Bone marrow smear.
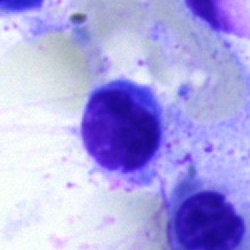Cell type: lymphocyte.